Bone marrow smear: 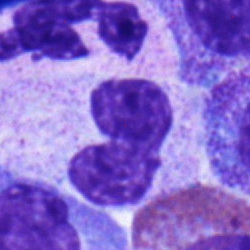
Q: Identify the cell.
A: It is a band-form neutrophil.